Bone marrow aspirate smear
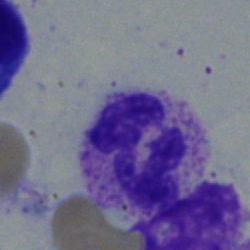 Cell: neutrophil (segmented).